Bone marrow smear — 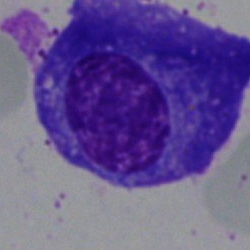
Q: What is shown here?
A: Plasma cell.